Bone marrow aspirate smear · image size 250×250 · 40× oil immersion
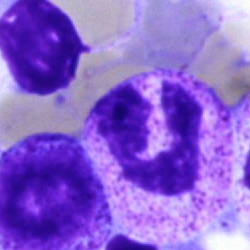Cell at the center identified as a polymorphonuclear neutrophil.